Bone marrow smear · brightfield, 40× oil-immersion objective.
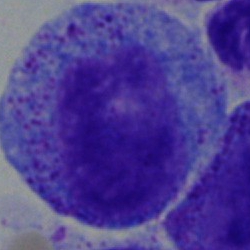Morphology consistent with a promyelocyte.